Bone marrow aspirate smear · May-Grünwald-Giemsa/Pappenheim stain · 250 by 250 pixels:
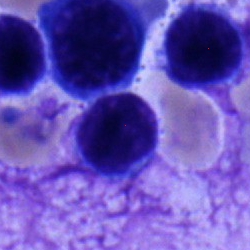 Morphology → lymphocyte.